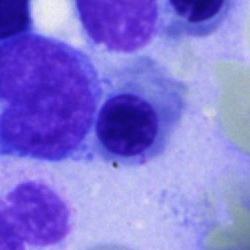
Classification: nucleated red blood cell.